Peripheral blood smear — 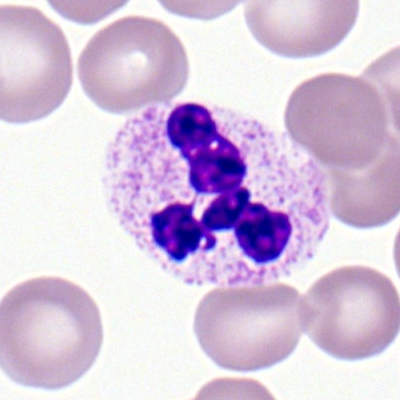

The cell shown is a neutrophil (segmented).